Bone marrow aspirate smear
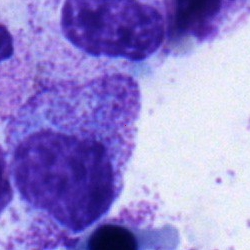 Showing a myelocyte.